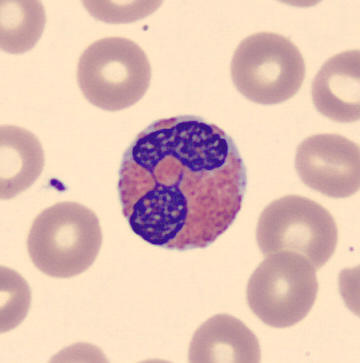

Identified as an eosinophil.